Bone marrow smear. 250×250 px:
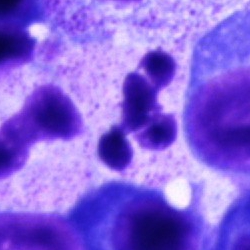 Cell type: polymorphonuclear neutrophil.